Peripheral blood film.
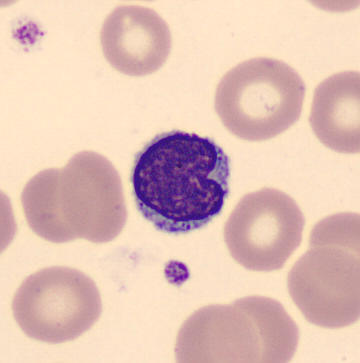

The cell is lymphocyte.